Brightfield microscopy, 40× oil immersion; bone marrow smear; Pappenheim-stained:
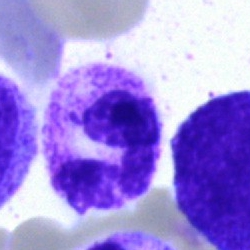

The cell shown is a neutrophil (segmented).